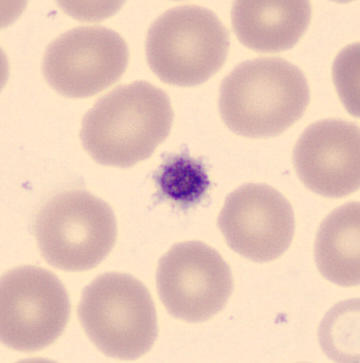
Image: May-Grünwald-Giemsa-stained. Peripheral blood film.
Cell type = thrombocyte.